Bone marrow smear
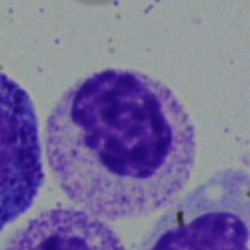

Showing a myelocyte.